M8 digital microscope (Precipoint), 100× oil immersion. Peripheral blood film — 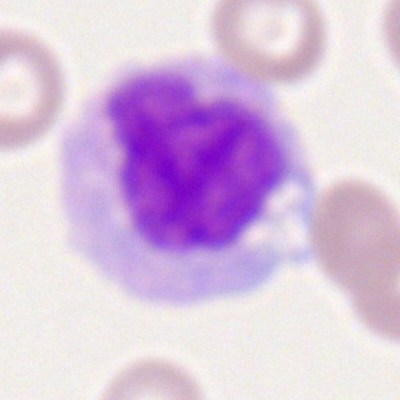Specimen: peripheral blood smear.
Cell: monocyte.
Lineage: myeloid.